Bone marrow smear
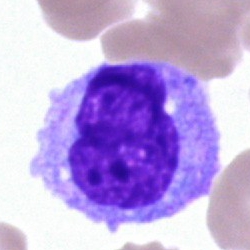 Monocyte.